40× objective, oil immersion · bone marrow smear · Pappenheim-stained:
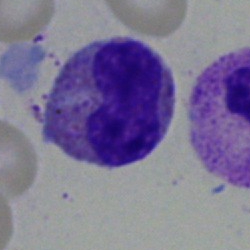
Specimen: bone marrow smear.
Classification: eosinophilic granulocyte.